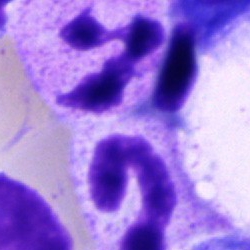
Single-cell crop from a bone marrow smear: segmented neutrophil.